Bone marrow smear — 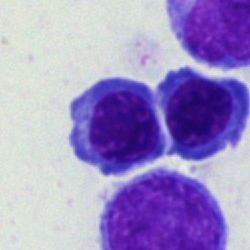Cell at the center identified as a normoblast.